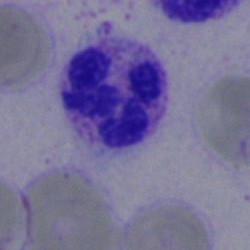

Cell type: segmented neutrophil.